Bone marrow aspirate smear: 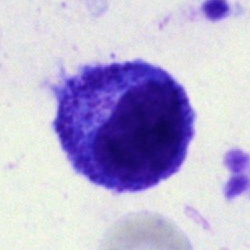

Impression → myelocyte.